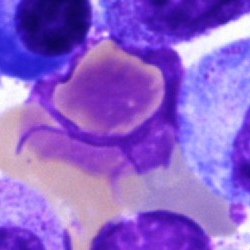

Cell type: artifact.